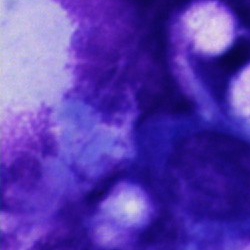 Morphological class: other cell type.